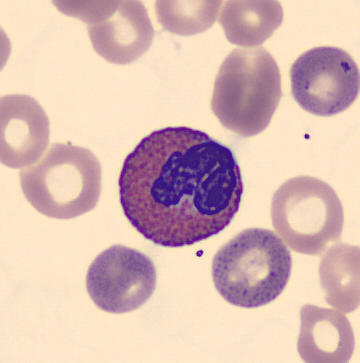
Acquisition: Cropped around one cell. Specimen: peripheral blood smear.
Cell type: eosinophil.
Lineage: myeloid.